May-Grünwald-Giemsa stain · bone marrow smear · field centered on one cell:
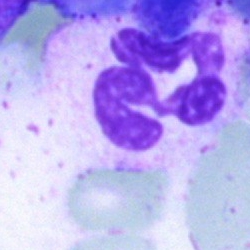

A polymorphonuclear neutrophil.